Bone marrow smear
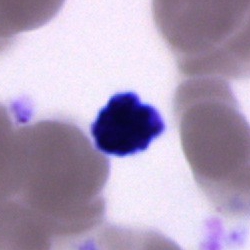The morphological class is unidentifiable cell.